Pappenheim-stained; cropped around one cell; bone marrow smear: 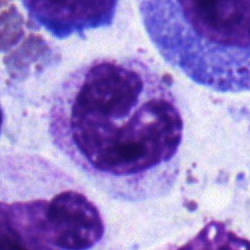
A segmented neutrophil.